Bone marrow aspirate smear; May-Grünwald-Giemsa stain
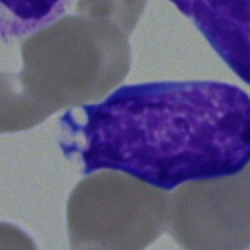 Specimen: bone marrow aspirate smear.
Cell type: blast cell.